Image size 250×250; brightfield microscopy, 40× oil immersion; bone marrow smear:
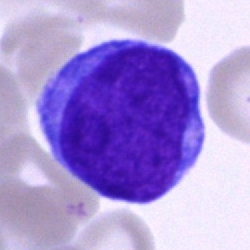
Morphology → blast cell.